Peripheral blood smear. 400×400 px.
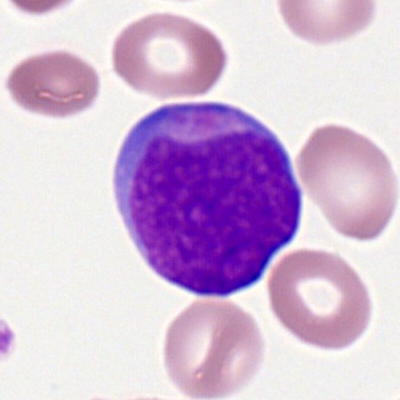 Q: Identify the cell.
A: This is a myeloblast.